Bone marrow smear:
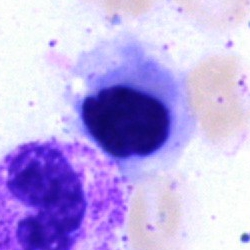

Specimen: bone marrow aspirate smear.
Cell: nucleated red blood cell.